Bone marrow aspirate smear. 250×250. May-Grünwald-Giemsa/Pappenheim stain — 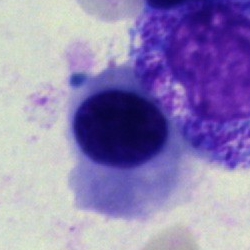 Specimen: bone marrow aspirate smear.
Cell: nucleated red blood cell.